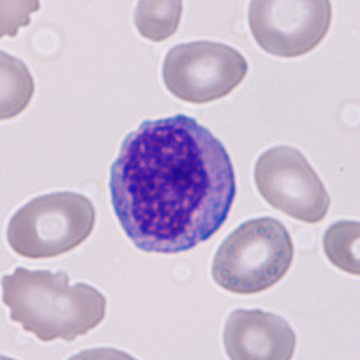 From a peripheral blood smear: an immature granulocyte (promyelocyte, myelocyte or metamyelocyte).